Bone marrow aspirate smear. 250×250:
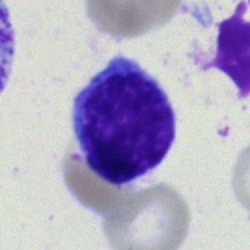The cell is lymphocyte.